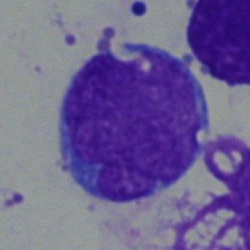
Impression → blast cell.